40× oil immersion · field centered on one cell · bone marrow smear: 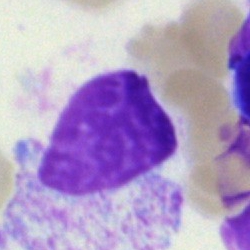 Showing an artifact.